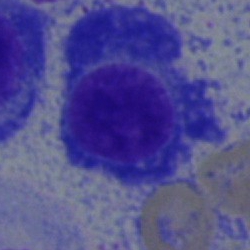Morphology → plasmacyte.